Pappenheim-stained · bone marrow aspirate smear: 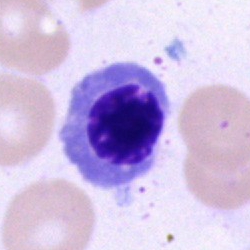

Q: What is shown here?
A: Erythroblast.